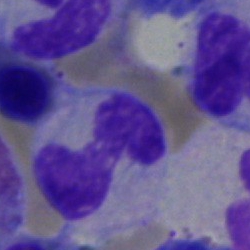Morphology consistent with a neutrophil (band).